40× oil immersion · bone marrow smear — 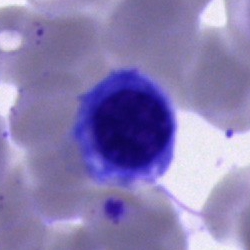

Q: What type of cell is this?
A: Nucleated red cell.